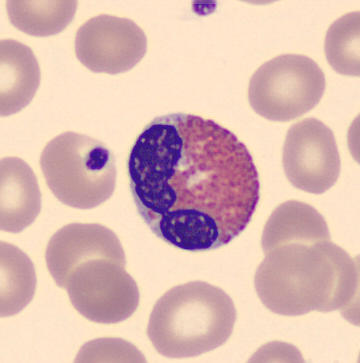

Acquisition: Image size 360×363.
Specimen: peripheral blood film.
Cell type: eosinophil.
Lineage: myeloid.